Cropped around one cell · bone marrow smear.
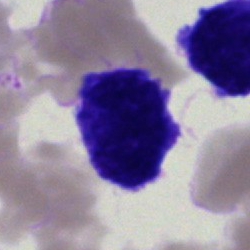 Artefact.